Bone marrow aspirate smear:
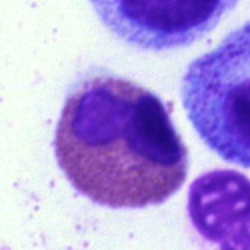Cell at the center identified as an eosinophilic granulocyte.